Bone marrow smear; 40× objective, oil immersion:
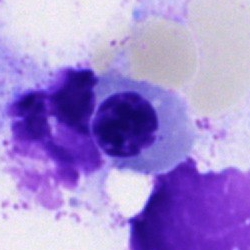
Q: What type of cell is this?
A: It is a nucleated red blood cell.